Bone marrow smear — 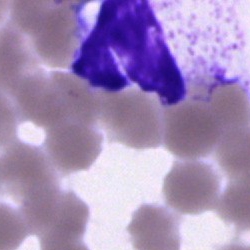
Showing an artifact.